Bone marrow aspirate smear — 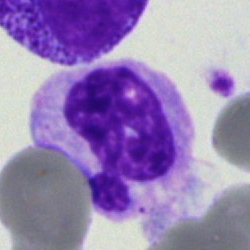
Neutrophil (segmented).